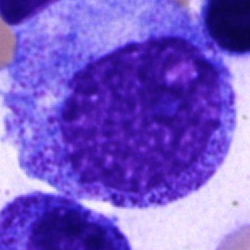
Morphological class = progranulocyte.